Peripheral blood smear:
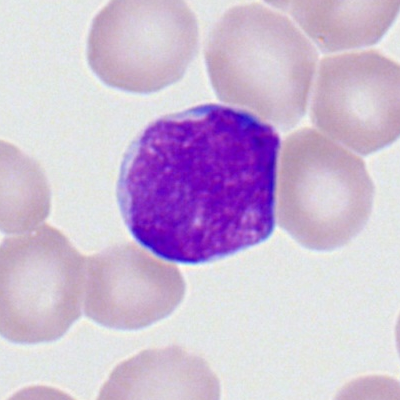Classification — myeloid blast.